Bone marrow smear
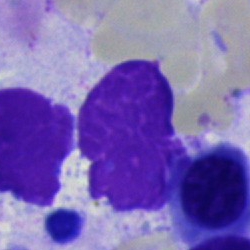Q: What is shown here?
A: It is an artefact.